Peripheral blood film
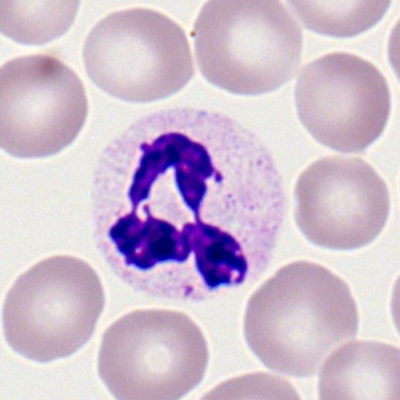

This is a segmented neutrophil.